Bone marrow smear. Cell of interest centered in the field: 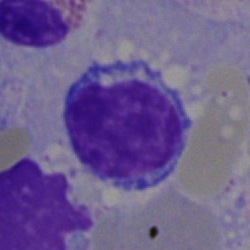

Q: Which cell type is shown here?
A: This is a lymphocyte.